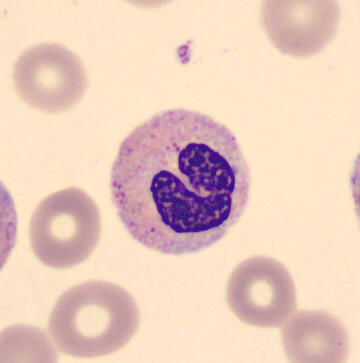

Classification: band-form neutrophil.